Bone marrow smear
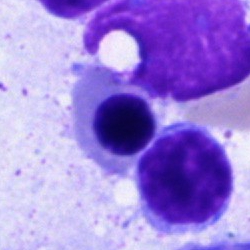Cell: normoblast.